May-Grünwald-Giemsa stain; bone marrow aspirate smear; 250 by 250 pixels.
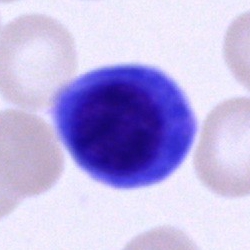Morphology consistent with a nucleated red blood cell.